Bone marrow aspirate smear: 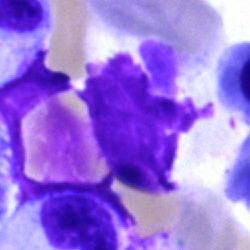

Specimen: bone marrow aspirate smear.
Classification: artifact.